Bone marrow aspirate smear — 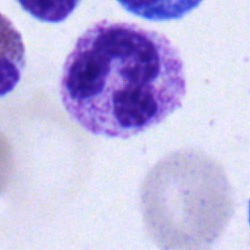Morphological class = segmented neutrophil.